May-Grünwald-Giemsa stain; bone marrow smear:
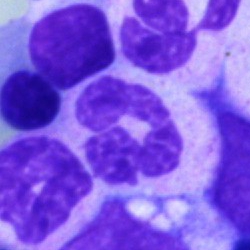Morphology — neutrophil (segmented).